Bone marrow aspirate smear.
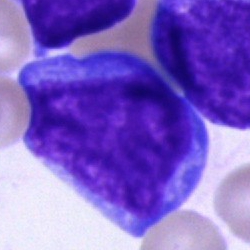 The cell shown is a blast.